Bone marrow aspirate smear:
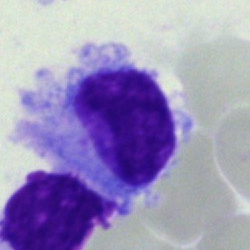 A hairy cell.